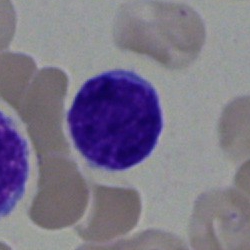

Cell = lymphocyte.